Peripheral blood smear · single-cell crop · Romanowsky-type stain: 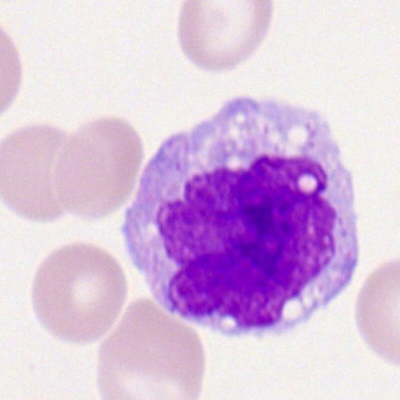

Showing a monocyte.